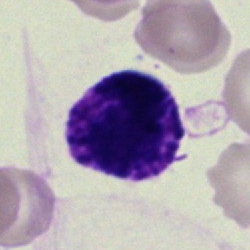 Cell type: basophilic granulocyte.